Bone marrow smear — 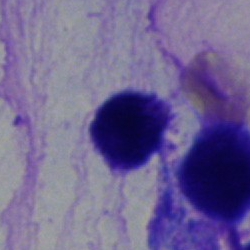
This is an artifact.